Bone marrow smear:
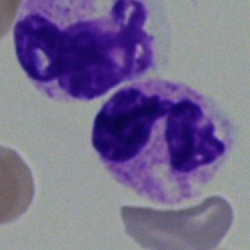 Cell = neutrophil (segmented).